Cropped around one cell. Bone marrow aspirate smear: 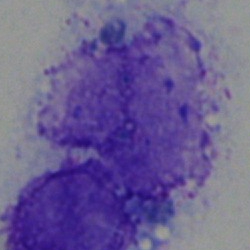Classification = artifact.